Bone marrow smear · 250×250 · single-cell crop — 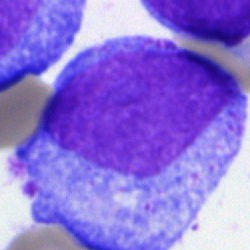
{"cell_type": "progranulocyte", "lineage": "myeloid"}